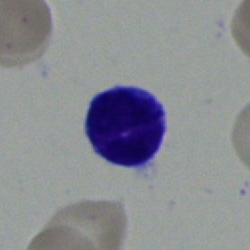

Cell type — lymphocyte.